Bone marrow aspirate smear.
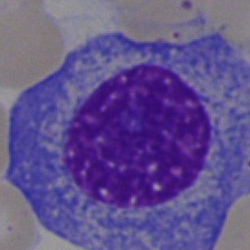

This is a plasma cell.